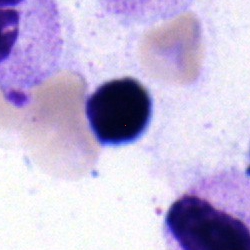
{"cell_type": "lymphocyte"}